MGG-stained · brightfield, 40× oil-immersion objective · bone marrow aspirate smear
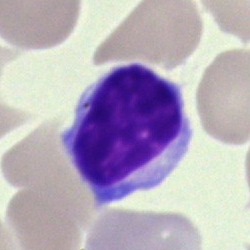

A lymphocyte.